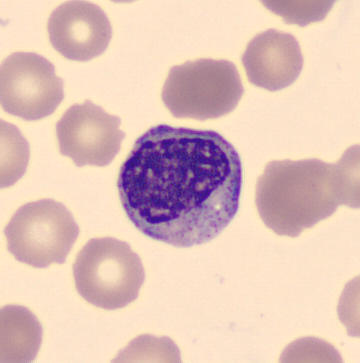 Specimen: peripheral blood film.
Cell type: myelocyte.